Bone marrow aspirate smear.
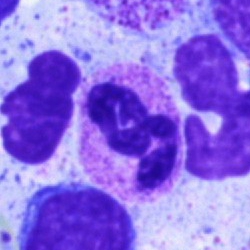
Q: Which cell type is shown here?
A: A polymorphonuclear neutrophil.